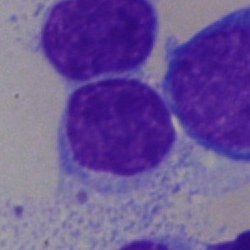Q: What is shown here?
A: Lymphocyte.